Peripheral blood smear · single-cell crop: 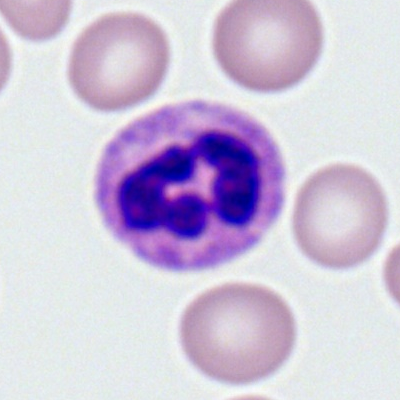 Cell type = polymorphonuclear neutrophil.